Bone marrow aspirate smear
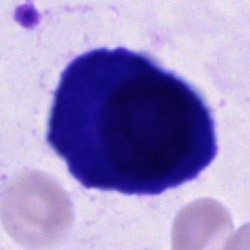 Classification — plasmacyte.